Cropped around one cell · bone marrow smear:
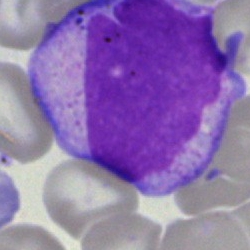

{"cell_type": "blast"}